Bone marrow smear.
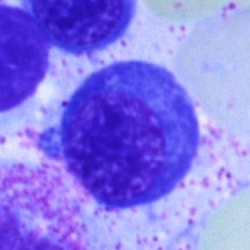

Morphology → nucleated red cell.